Image size 250×250; bone marrow aspirate smear: 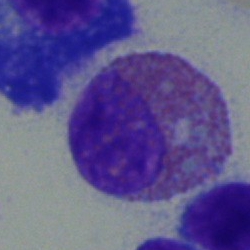Specimen: bone marrow aspirate smear.
Classification: eosinophil.
Lineage: myeloid.